Bone marrow smear · brightfield microscopy, 40× oil immersion · 250×250 px:
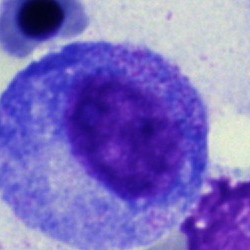This is a promyelocyte.